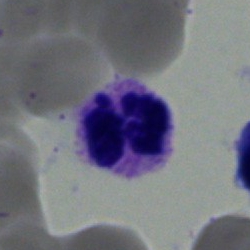The classification is segmented neutrophil.